Bone marrow aspirate smear · cell of interest centered in the field — 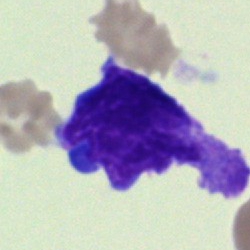
Classification — promyelocyte.